Pappenheim-stained · bone marrow smear · 40× oil immersion
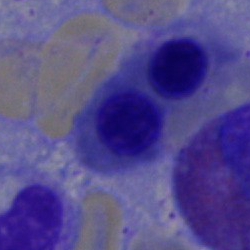

Q: What is the morphological classification of this cell?
A: A normoblast.